Bone marrow smear · 40× oil immersion.
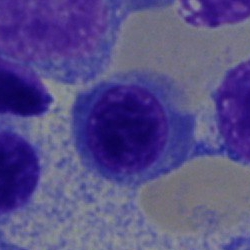

Showing an erythroblast.